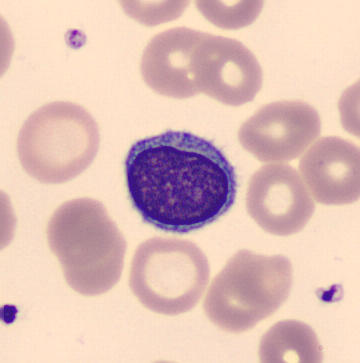 Classification: lymphocyte.